Brightfield microscopy, 40× oil immersion. Bone marrow aspirate smear: 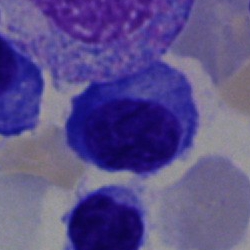

This is a plasma cell.